CellaVision DM96 digital cell image. Peripheral blood smear. Cell of interest centered in the field
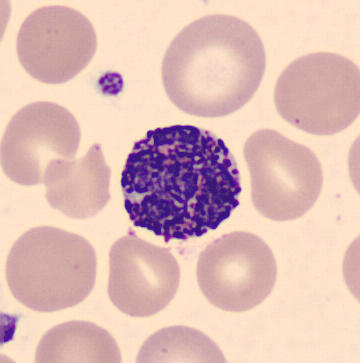
A basophilic granulocyte.